Brightfield, 40× oil-immersion objective · bone marrow aspirate smear · Pappenheim-stained:
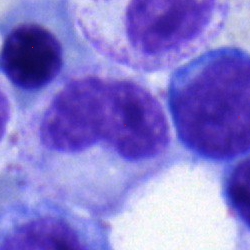 Showing a metamyelocyte.